Cropped around one cell; bone marrow aspirate smear
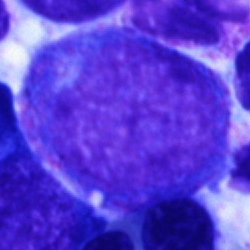
Blast.